40× oil immersion; 250×250 px; bone marrow aspirate smear.
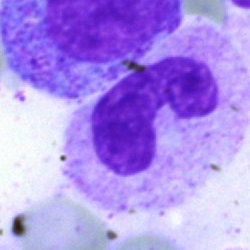

A band-form neutrophil.